40× objective, oil immersion. Bone marrow aspirate smear
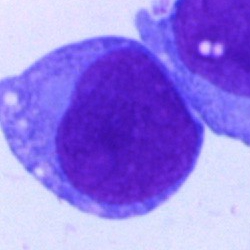

Cell type = blast.